Bone marrow aspirate smear.
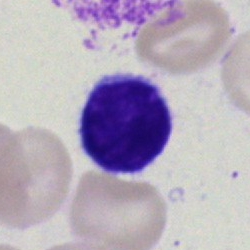

The cell type is lymphocyte.